Bone marrow smear.
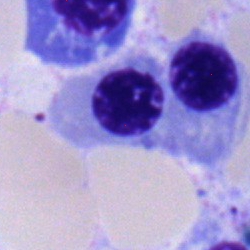

Q: Which cell type is shown here?
A: Normoblast.